Bone marrow smear. 40× objective, oil immersion. MGG-stained:
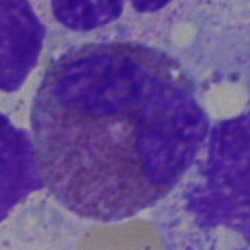

Impression — eosinophil.